Bone marrow smear — 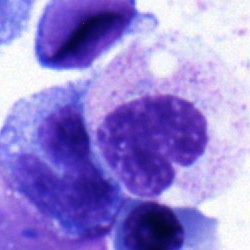The cell shown is a neutrophil (band).